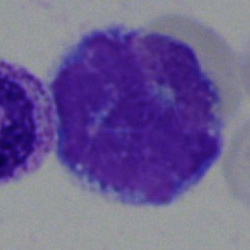
Bone marrow smear showing an artefact.